40× objective, oil immersion. Bone marrow smear. 250 by 250 pixels — 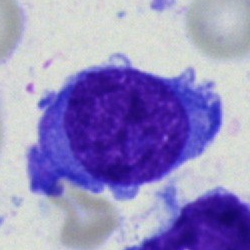
The cell is blast.